Brightfield microscopy, 40× oil immersion; bone marrow smear; May-Grünwald-Giemsa/Pappenheim stain.
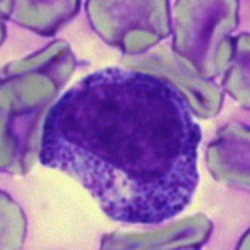 Promyelocyte.